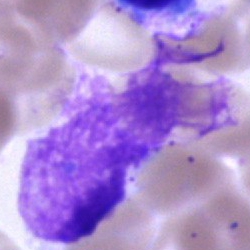

Single-cell crop from a bone marrow smear: artefact.